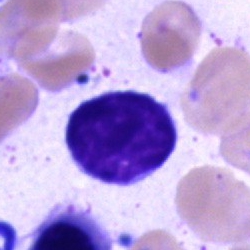 The cell shown is a lymphocyte.